Image size 400×400 · M8 digital microscope (Precipoint), 100× oil immersion · peripheral blood film:
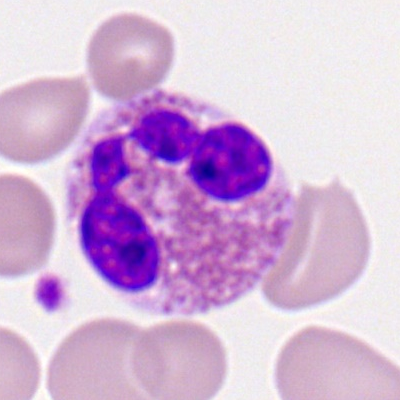

Specimen: peripheral blood smear.
Classification: eosinophilic granulocyte.
Lineage: myeloid.